250×250. Bone marrow smear. 40× objective, oil immersion
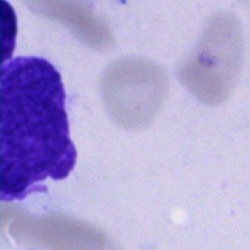
Q: What is shown here?
A: It is an artefact.